Bone marrow aspirate smear — 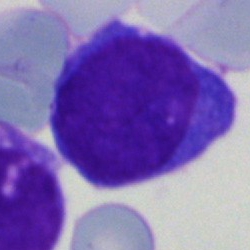

Specimen: bone marrow aspirate smear.
Cell type: blast cell.